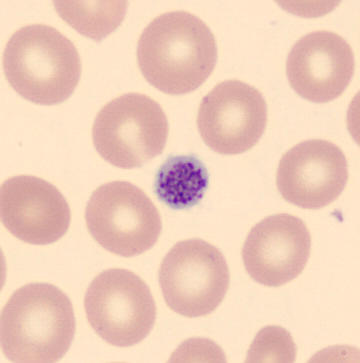 This is a thrombocyte. 360 by 363 pixels. MGG-stained. Peripheral blood film.